Bone marrow smear: 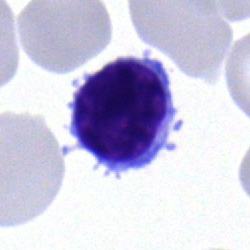This is a lymphocyte.